Bone marrow aspirate smear — 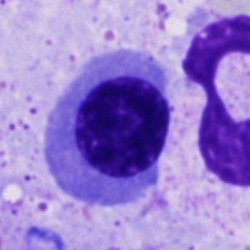
Morphological class: blast.